Bone marrow aspirate smear · cell of interest centered in the field — 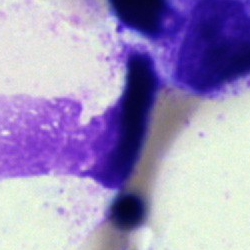An artefact.